Bone marrow aspirate smear. 40× objective, oil immersion:
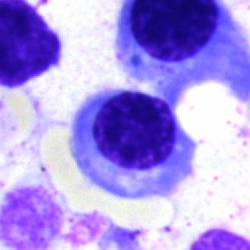 Cell — normoblast.